Bone marrow aspirate smear — 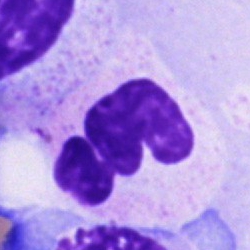

Q: Which cell type is shown here?
A: It is a segmented neutrophil.